Bone marrow smear.
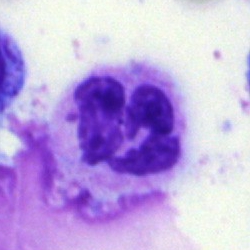Classification: neutrophil (segmented).